Bone marrow aspirate smear
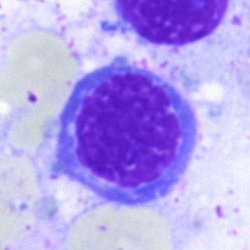Q: What type of cell is this?
A: It is a basophil.